Bone marrow smear; 250 by 250 pixels.
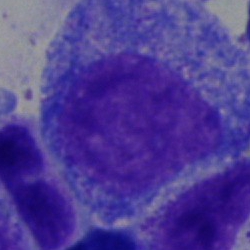

Classification = promyelocyte.